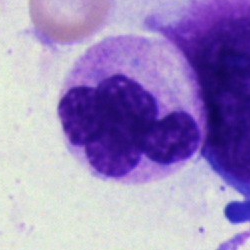 This is a polymorphonuclear neutrophil.